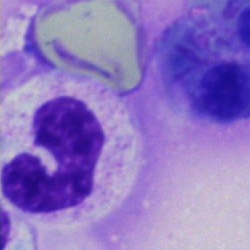Specimen: bone marrow smear.
Classification: polymorphonuclear neutrophil.